Bone marrow aspirate smear — 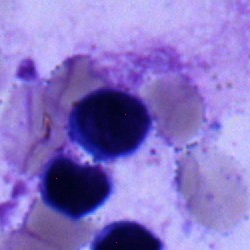
Cell type — lymphocyte.